Bone marrow smear: 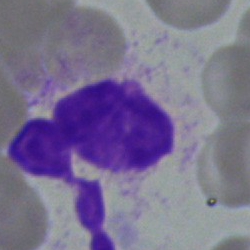
Morphology → neutrophil (segmented).